Bone marrow aspirate smear: 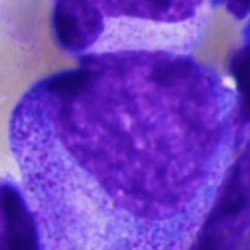
Morphology consistent with a promyelocyte.